Bone marrow smear: 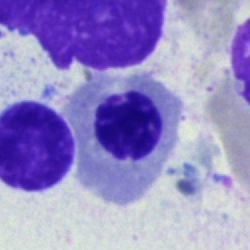 This is a nucleated red blood cell.